Bone marrow aspirate smear:
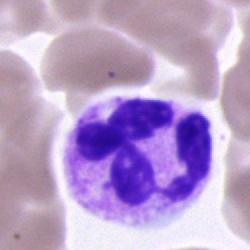 Specimen: bone marrow aspirate smear.
Cell: segmented neutrophil.